Cell of interest centered in the field · brightfield, 100× oil-immersion objective · peripheral blood film.
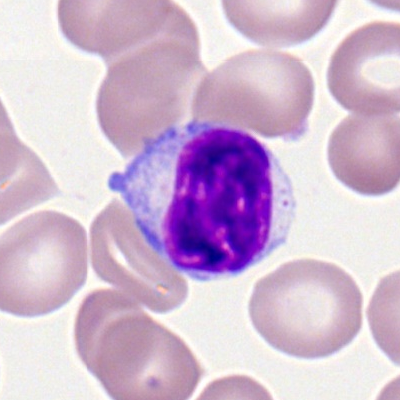The cell shown is a lymphocyte.